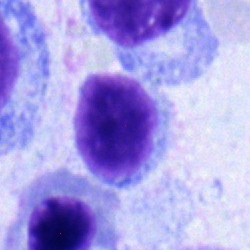 {"cell_type": "lymphocyte"}